Bone marrow smear: 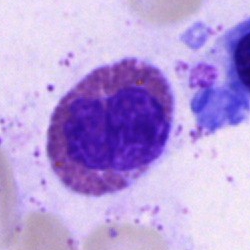

Q: What is shown here?
A: An eosinophilic granulocyte.